Bone marrow aspirate smear
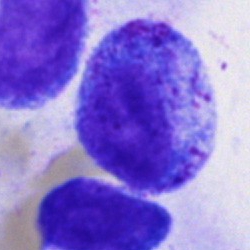
Q: What type of cell is this?
A: A progranulocyte.